Single-cell crop · bone marrow smear — 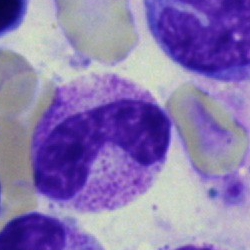
Morphology consistent with a band-form neutrophil.